Bone marrow smear — 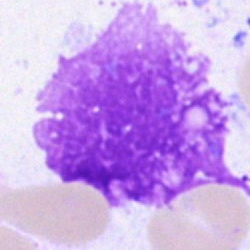Showing an artefact.